Bone marrow smear — 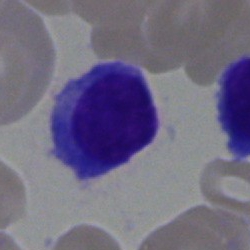Cell = plasma cell.